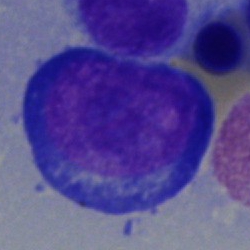 Classification: proerythroblast.